250×250 px. Brightfield, 40× oil-immersion objective. Bone marrow aspirate smear
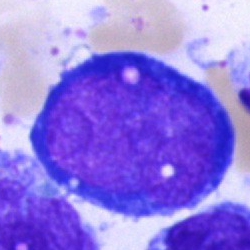
A pronormoblast.